Single-cell crop; bone marrow aspirate smear; 250×250: 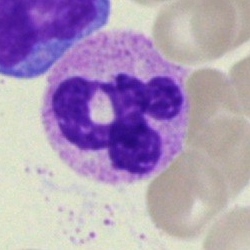

The morphological class is segmented neutrophil.